Bone marrow aspirate smear; brightfield microscopy, 40× oil immersion: 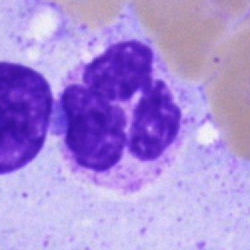 The morphological class is neutrophil (segmented).